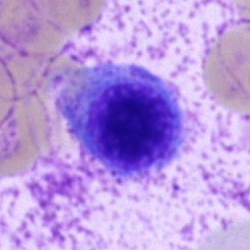Morphological class = normoblast.